Field centered on one cell; bone marrow aspirate smear.
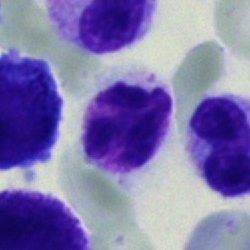Specimen: bone marrow smear.
Cell: polymorphonuclear neutrophil.
Lineage: myeloid.